Peripheral blood film.
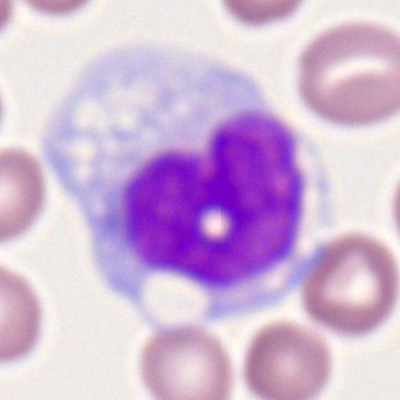

A monocyte.